Bone marrow aspirate smear.
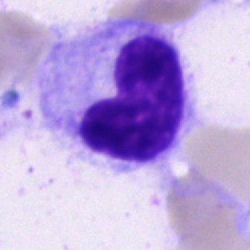 Cell type = metamyelocyte.